Brightfield microscopy, 40× oil immersion · 250 by 250 pixels · bone marrow aspirate smear: 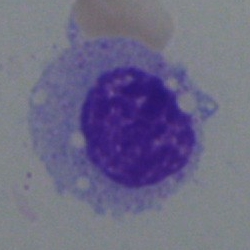

Cell at the center identified as a myelocyte.